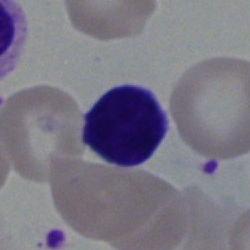
Bone marrow aspirate smear, cell at the center — lymphocyte.